Bone marrow smear:
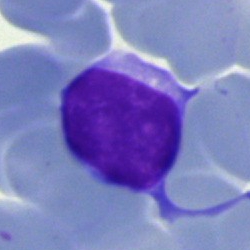 The classification is lymphocyte.